Single-cell crop; bone marrow aspirate smear.
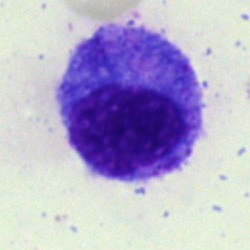 This is a progranulocyte.